Bone marrow aspirate smear
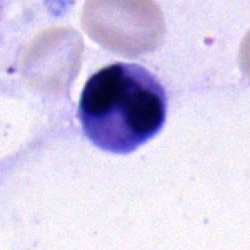

Q: What is the morphological classification of this cell?
A: It is a monocyte.